Bone marrow smear. Cropped around one cell
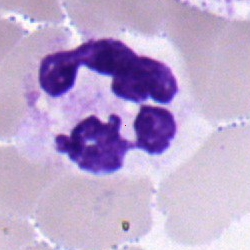Classification = polymorphonuclear neutrophil.